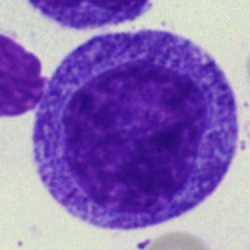

Specimen: bone marrow smear.
Classification: promyelocyte.
Lineage: myeloid.